Bone marrow aspirate smear: 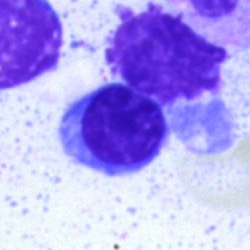

A lymphocyte.